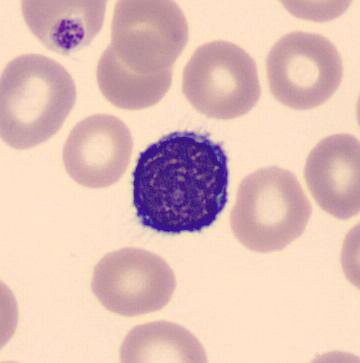
Cell type — lymphocyte. Acquisition: Peripheral blood film.